Bone marrow aspirate smear:
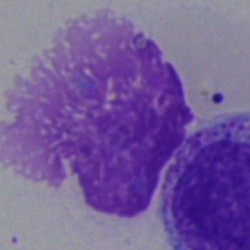 Artifact.